Bone marrow smear; cell of interest centered in the field.
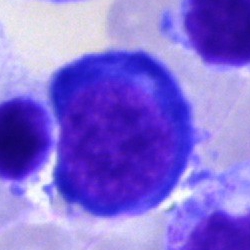

Proerythroblast.